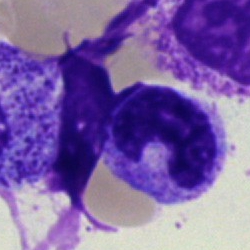A band-form neutrophil.